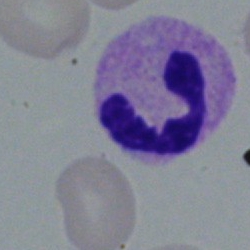

Showing a neutrophil (segmented).